Bone marrow smear — 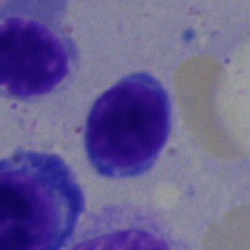

The classification is lymphocyte.